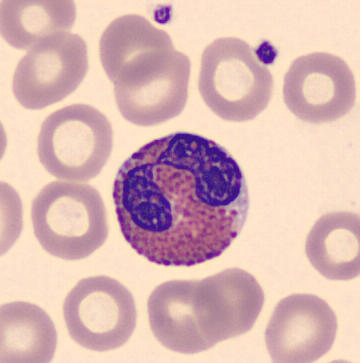
Image: Peripheral blood film. CellaVision DM96. Morphology consistent with an eosinophilic granulocyte.